Bone marrow smear. Cell of interest centered in the field:
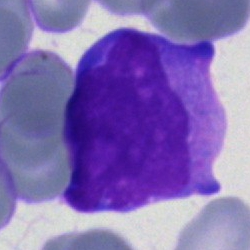Morphological class = blast.